Bone marrow aspirate smear. 250×250 — 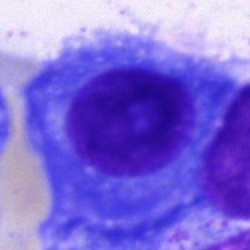 Morphology consistent with a plasma cell.